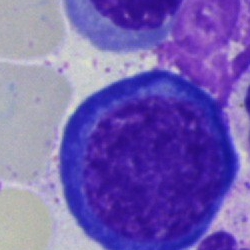

Impression — nucleated red cell.